Bone marrow smear
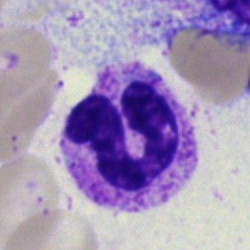

This is a neutrophil (segmented).